Bone marrow aspirate smear
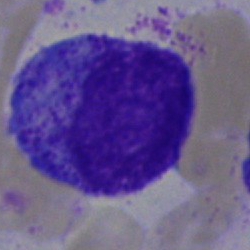
Q: What type of cell is this?
A: Progranulocyte.